Bone marrow aspirate smear — 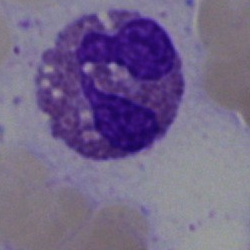 Impression → eosinophil.